Brightfield microscopy, 40× oil immersion. Bone marrow aspirate smear
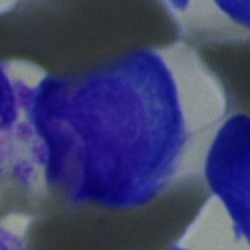
Plasma cell.